Bone marrow aspirate smear.
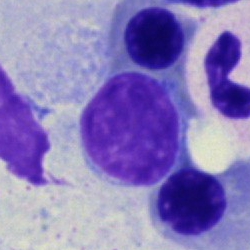

Morphology consistent with a lymphocyte.